Bone marrow smear:
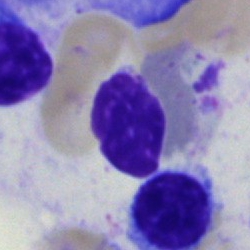
The cell shown is an artefact.